Bone marrow aspirate smear.
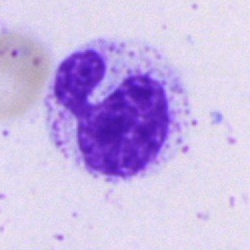
A polymorphonuclear neutrophil.